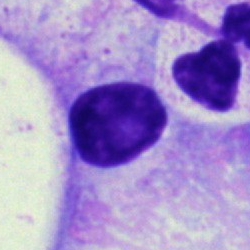
{"cell_type": "monocyte"}